Bone marrow aspirate smear:
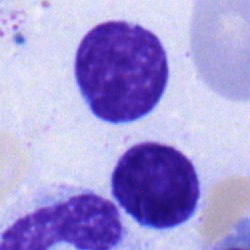

Morphology → lymphocyte.